Bone marrow smear; cell of interest centered in the field; May-Grünwald-Giemsa/Pappenheim stain.
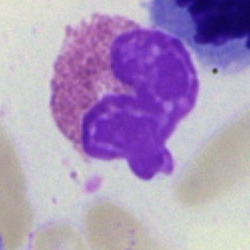 Cell — eosinophilic granulocyte.